Bone marrow aspirate smear; MGG-stained:
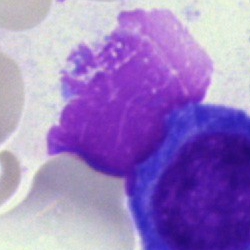Showing an artifact.